Bone marrow smear. Cell of interest centered in the field. Pappenheim-stained
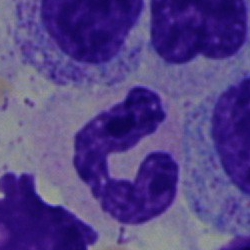
The morphological class is band neutrophil.